Bone marrow smear: 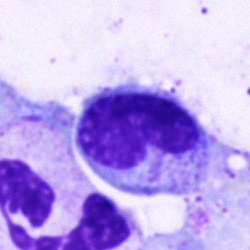

{"cell_type": "metamyelocyte"}